Peripheral blood smear.
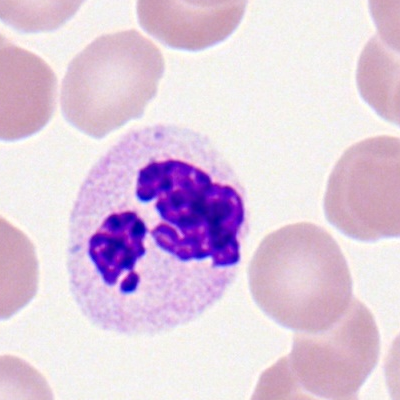 Q: What is the morphological classification of this cell?
A: This is a neutrophil (segmented).